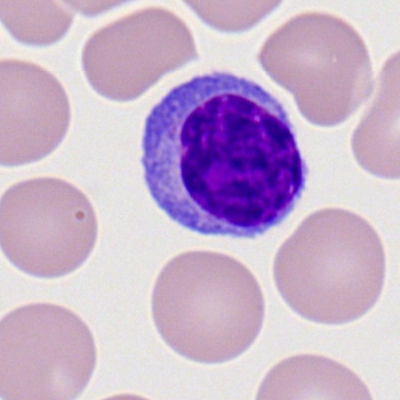

Specimen: peripheral blood smear.
Cell: typical lymphocyte.